40× objective, oil immersion · image size 250×250 · bone marrow aspirate smear: 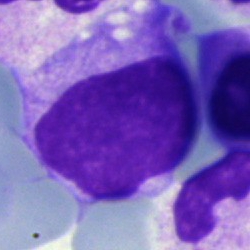

This is a blast.